Bone marrow smear · field centered on one cell.
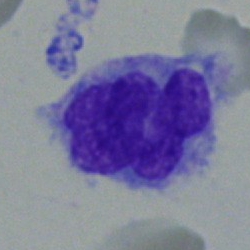Morphology → monocyte.